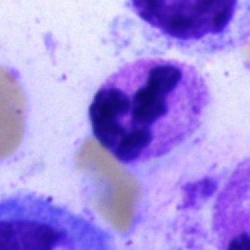
Specimen: bone marrow smear.
Cell: neutrophil (segmented).
Lineage: myeloid.